Bone marrow smear · May-Grünwald-Giemsa stain · 250×250 px: 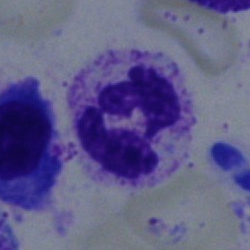Showing a segmented neutrophil.